Bone marrow smear:
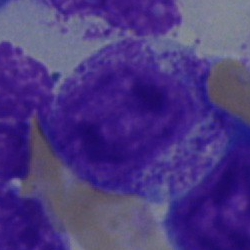

Morphology consistent with a myelocyte.